MGG-stained. Bone marrow aspirate smear. Cell of interest centered in the field
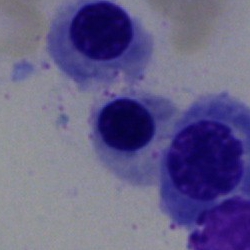 The cell is erythroblast.